Bone marrow smear · field centered on one cell · brightfield, 40× oil-immersion objective
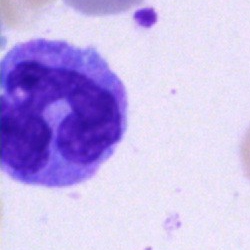
Specimen: bone marrow aspirate smear.
Classification: monocyte.